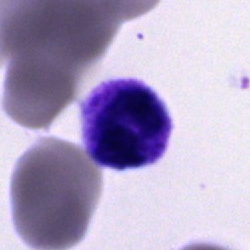

Specimen: bone marrow smear.
Classification: segmented neutrophil.